Bone marrow smear
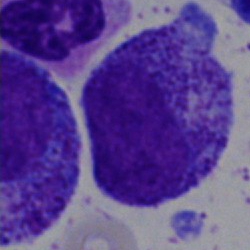

Cell = progranulocyte.